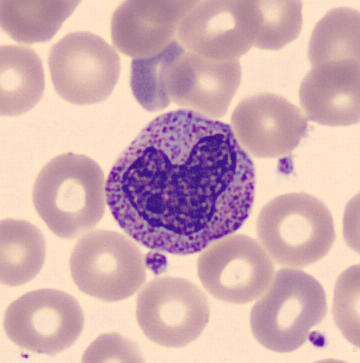
Cell — metamyelocyte.

Acquisition: Peripheral blood smear · 360×363 px.